250×250 px · Pappenheim-stained · bone marrow aspirate smear
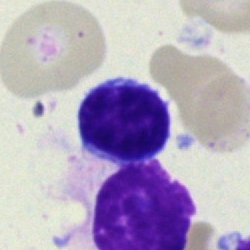Cell at the center identified as a lymphocyte.